Pappenheim-stained · bone marrow aspirate smear:
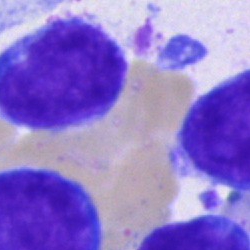
The classification is blast.